250×250 px; bone marrow aspirate smear — 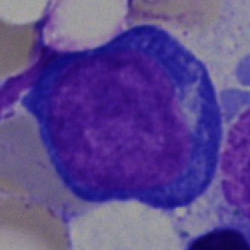

Specimen: bone marrow smear.
Cell: proerythroblast.